Bone marrow smear · single-cell crop · 40× objective, oil immersion: 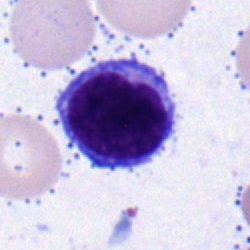Cell at the center identified as a lymphocyte.